Bone marrow aspirate smear
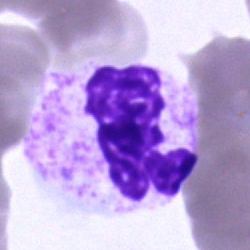Impression → neutrophil (segmented).